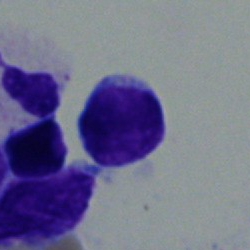
Specimen: bone marrow aspirate smear.
Cell: lymphocyte.